Cropped around one cell · peripheral blood smear · CellaVision DM96 digital cell image
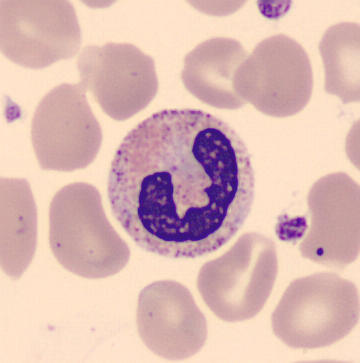
Morphological class = neutrophil (band).